Bone marrow smear:
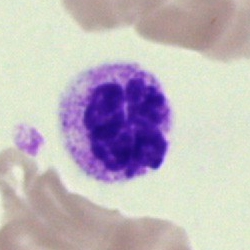
The cell shown is a neutrophil (segmented).